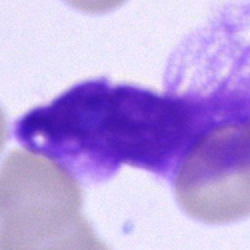

Bone marrow smear showing an artifact.